Bone marrow aspirate smear. 250×250. Field centered on one cell
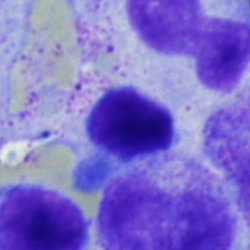This is a lymphocyte.